Bone marrow smear: 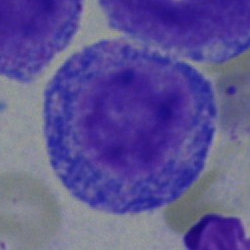

Showing a promyelocyte.